Field centered on one cell · 250×250 · bone marrow aspirate smear:
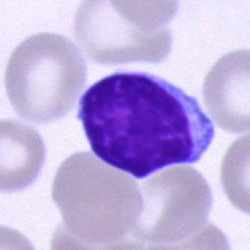 Q: What cell is this?
A: Lymphocyte.